Bone marrow smear — 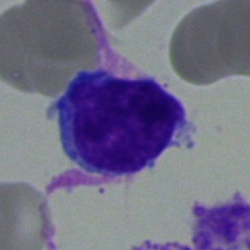
Specimen: bone marrow smear.
Classification: lymphocyte.